Single-cell crop. Bone marrow smear.
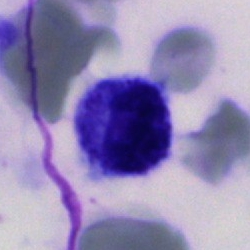Specimen: bone marrow aspirate smear.
Cell type: unidentifiable cell.